Bone marrow smear:
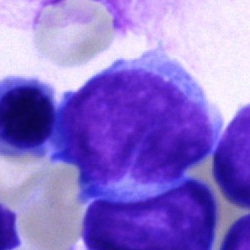

Q: What is shown here?
A: A blast.